250×250. Bone marrow smear — 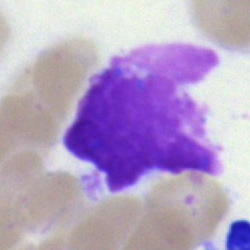

Artifact.